Bone marrow aspirate smear: 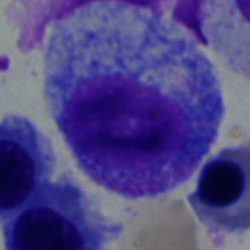The cell type is progranulocyte.